Bone marrow smear; MGG-stained — 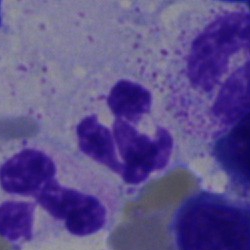 Morphology consistent with a neutrophil (segmented).